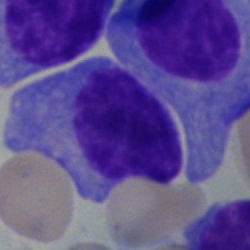

Showing a plasmacyte.